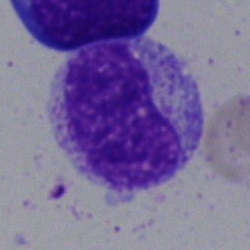 Cell — metamyelocyte.